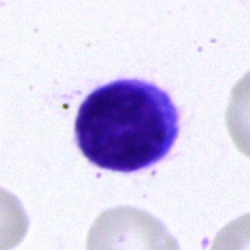
Q: What is the morphological classification of this cell?
A: Lymphocyte.